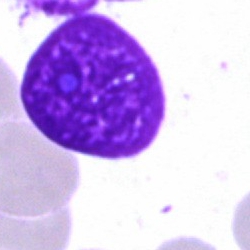
Cell at the center identified as an artifact.